Single-cell crop; May-Grünwald-Giemsa stain; bone marrow aspirate smear — 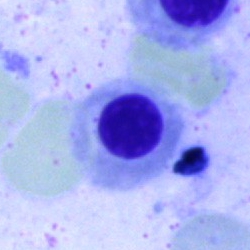Morphology — nucleated red cell.